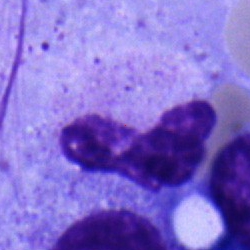
Specimen: bone marrow aspirate smear.
Classification: band-form neutrophil.